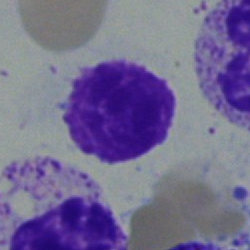
Cell type — artefact.